Bone marrow aspirate smear · 40× objective, oil immersion: 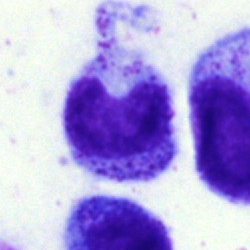
Q: What type of cell is this?
A: This is a metamyelocyte.